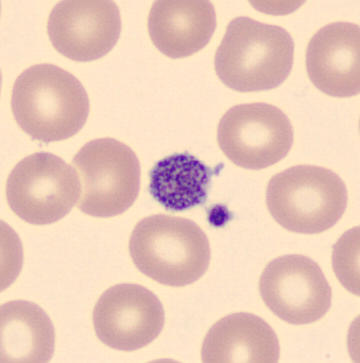 Specimen: peripheral blood smear.
Morphological class: thrombocyte.